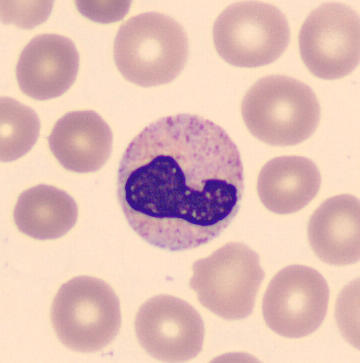 Cell type: neutrophil (band).